Bone marrow smear: 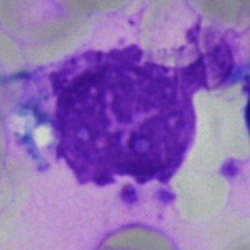
Q: What is shown here?
A: It is an artifact.